Cell of interest centered in the field · bone marrow smear: 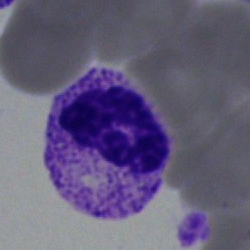

This is a neutrophil (segmented).